Image size 250×250 · bone marrow smear.
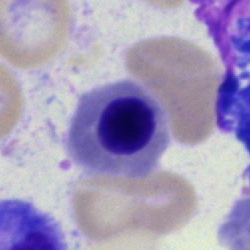

Showing a nucleated red blood cell.